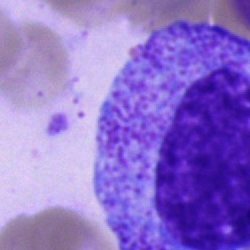 Bone marrow aspirate smear, cell at the center — promyelocyte.